Bone marrow smear · MGG-stained
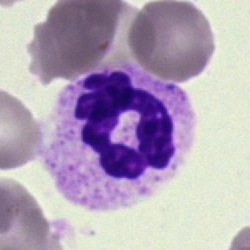

Morphology consistent with a neutrophil (segmented).